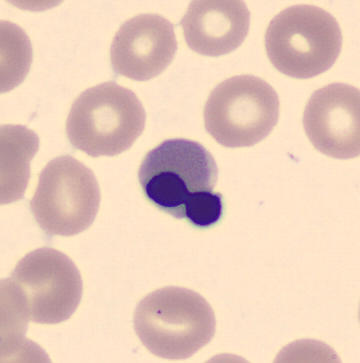

CellaVision DM96 · peripheral blood film. Q: What is this?
A: Erythroblast.